250×250; bone marrow smear
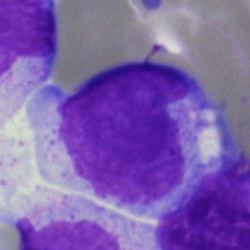 Specimen: bone marrow aspirate smear.
Morphological class: blast cell.